Peripheral blood smear: 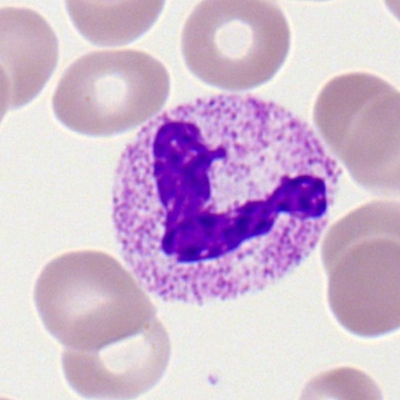
Cell: segmented neutrophil.